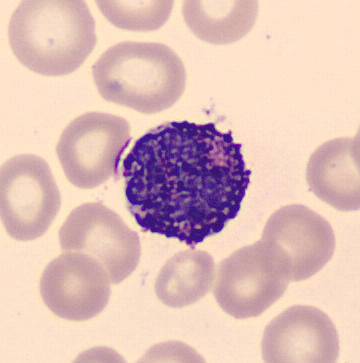

Peripheral blood film.
Cell at the center identified as a basophilic granulocyte.